Bone marrow aspirate smear; single-cell crop; brightfield, 40× oil-immersion objective
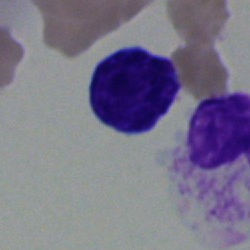Q: Which cell type is shown here?
A: A lymphocyte.